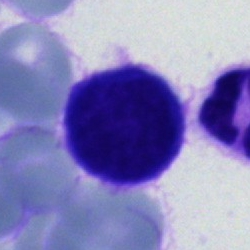 Morphology — unidentifiable cell.